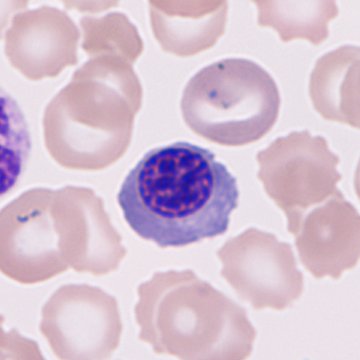 Q: What cell is this?
A: Nucleated red cell.
Preparation: Peripheral blood smear.